Bone marrow smear: 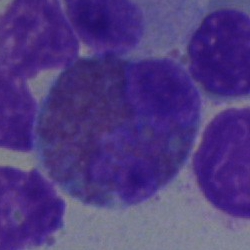

The cell shown is an eosinophil.